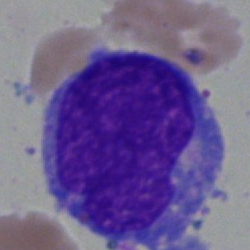

Specimen: bone marrow aspirate smear.
Classification: blast.